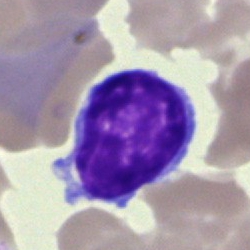

Specimen: bone marrow smear.
Morphological class: lymphocyte.
Lineage: lymphoid.